Bone marrow aspirate smear
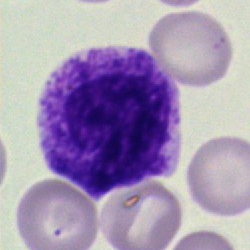

Morphology — stab cell.